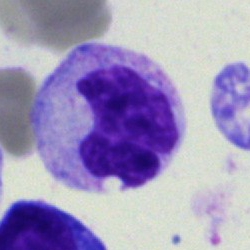

The cell type is neutrophil (segmented).